40× objective, oil immersion; bone marrow aspirate smear — 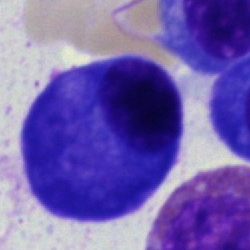
Specimen: bone marrow smear.
Classification: plasma cell.
Lineage: lymphoid.